Bone marrow smear:
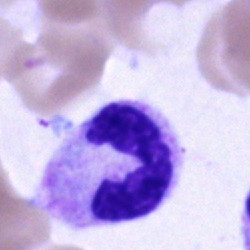 Q: What type of cell is this?
A: This is a segmented neutrophil.